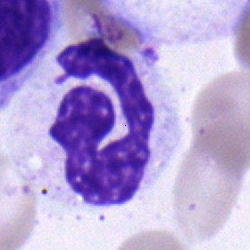 Cell type = band neutrophil.